May-Grünwald-Giemsa/Pappenheim stain · bone marrow aspirate smear · cropped around one cell: 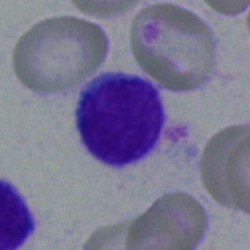Impression → lymphocyte.